Bone marrow smear: 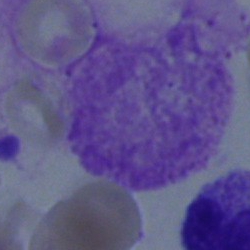Morphology consistent with an artifact.